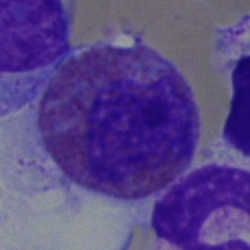Bone marrow smear showing an eosinophil.